Bone marrow aspirate smear — 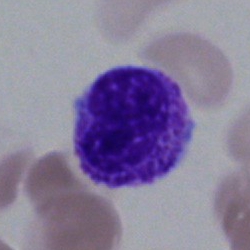Q: What is the morphological classification of this cell?
A: It is an unidentifiable cell.